Bone marrow smear:
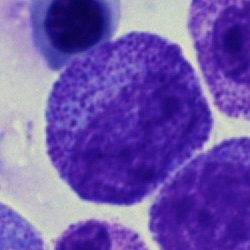

Q: What is shown here?
A: It is a myelocyte.